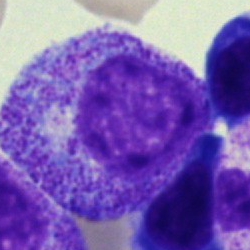 A progranulocyte.